Brightfield, 40× oil-immersion objective. Bone marrow aspirate smear
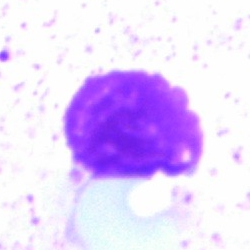
Cell type — artefact.